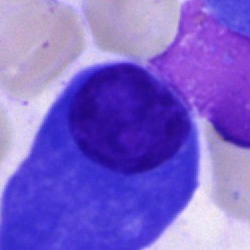 Q: Identify the cell.
A: This is a plasmacyte.